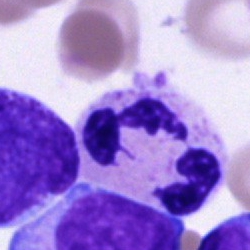 Q: Which cell type is shown here?
A: Neutrophil (segmented).